Bone marrow smear — 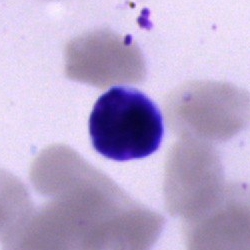 Classification = lymphocyte.